40× oil immersion. Bone marrow smear: 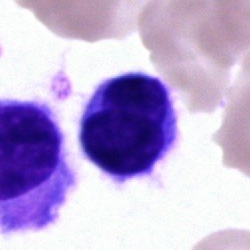 The morphological class is lymphocyte.